Bone marrow smear · May-Grünwald-Giemsa/Pappenheim stain.
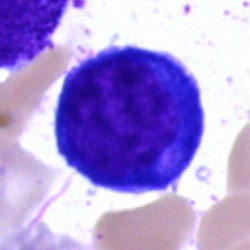 Morphological class: pronormoblast.